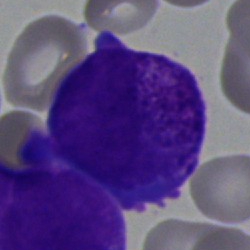

Q: What cell is this?
A: This is a blast.